Bone marrow aspirate smear; Pappenheim-stained:
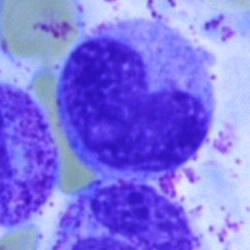

Q: What type of cell is this?
A: A band neutrophil.